Bone marrow aspirate smear
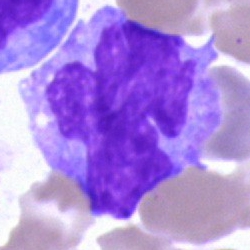
Classification: monocyte.